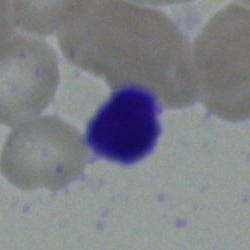Q: What type of cell is this?
A: Lymphocyte.